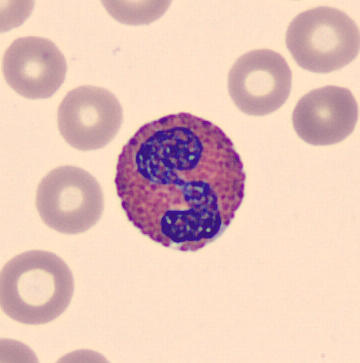 Peripheral blood smear showing an eosinophil.